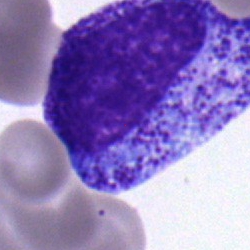

Q: What is the morphological classification of this cell?
A: This is a progranulocyte.